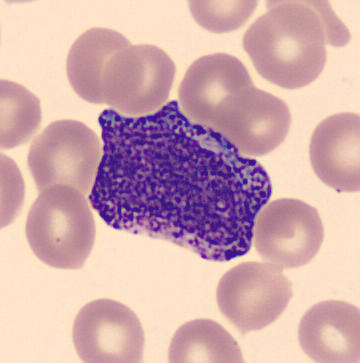

Q: Which cell type is shown here?
A: A myelocyte.

Peripheral blood film.